Bone marrow aspirate smear · brightfield, 40× oil-immersion objective: 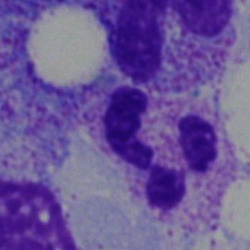 Specimen: bone marrow aspirate smear.
Classification: segmented neutrophil.